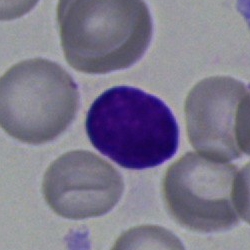
Q: What cell is this?
A: A lymphocyte.